Bone marrow smear.
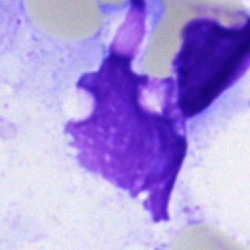
The cell shown is an artifact.